250×250 · bone marrow aspirate smear
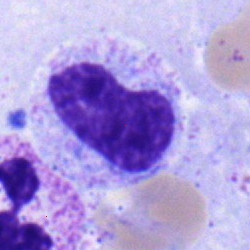Classification — metamyelocyte.